Bone marrow aspirate smear: 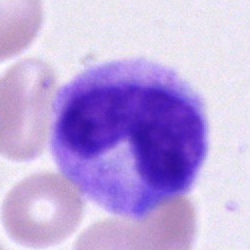
This is a metamyelocyte.